Bone marrow aspirate smear. 40× objective, oil immersion.
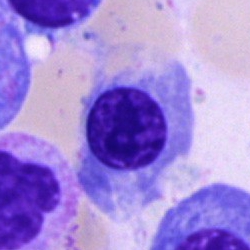The classification is normoblast.